Bone marrow smear · single-cell crop:
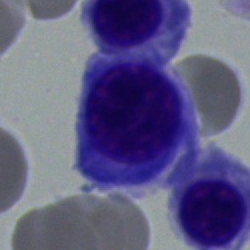

Showing a normoblast.